Peripheral blood film:
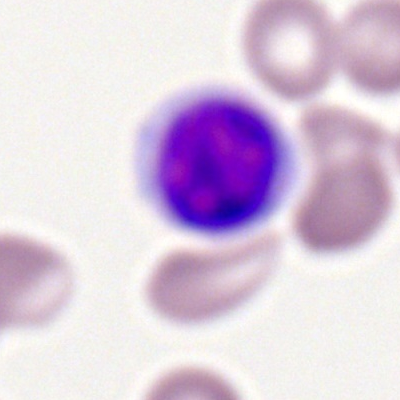
Showing a lymphocyte.